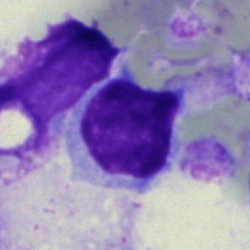 Single-cell crop from a bone marrow smear: lymphocyte.